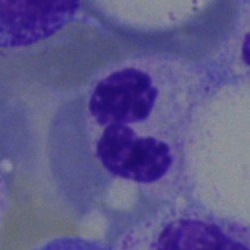

Morphology consistent with a polymorphonuclear neutrophil.